Bone marrow smear: 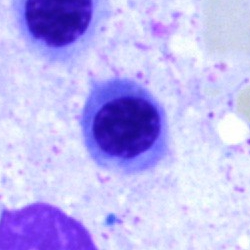
Cell at the center identified as a normoblast.